Field centered on one cell · bone marrow smear:
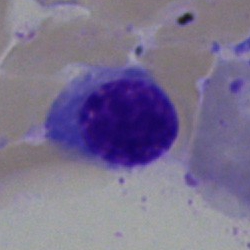 This is a nucleated red blood cell.